Peripheral blood film.
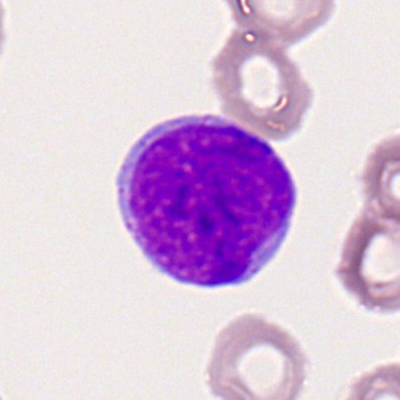
Showing a myeloblast.